Brightfield, 40× oil-immersion objective; bone marrow smear; field centered on one cell: 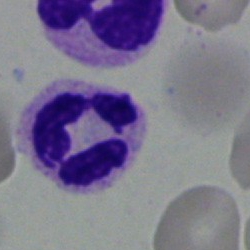
This is a segmented neutrophil.